Single-cell crop. 250×250 px. Bone marrow aspirate smear.
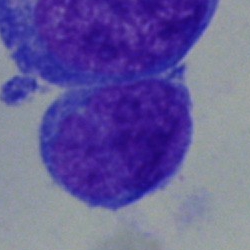
This is a blast.